Cell of interest centered in the field. 250×250 px. Bone marrow aspirate smear:
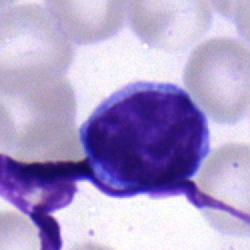{"cell_type": "lymphocyte"}